May-Grünwald-Giemsa stain. Bone marrow aspirate smear. 250×250
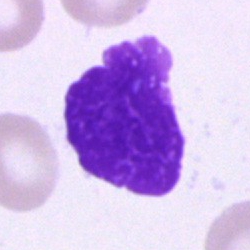Showing an artefact.